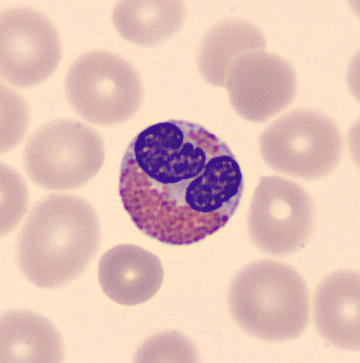

Image: Image size 360×363 · field centered on one cell · peripheral blood smear.
This is an eosinophilic granulocyte.